Bone marrow smear.
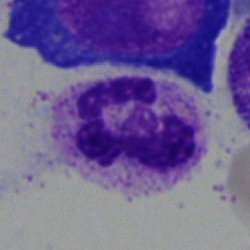
Impression — neutrophil (segmented).